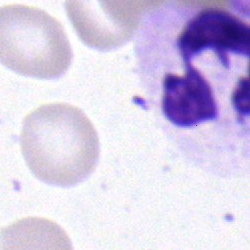

Morphological class — neutrophil (segmented).